Peripheral blood film
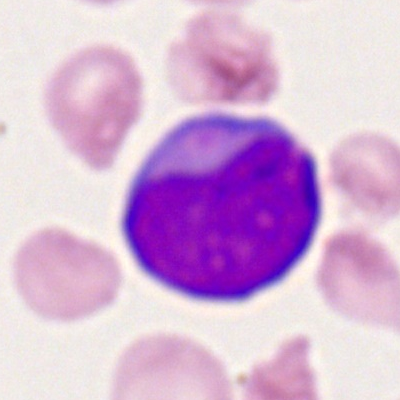Cell type = myeloid blast.